Cell of interest centered in the field. Bone marrow smear.
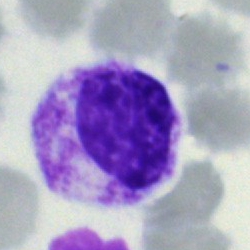

Cell = myelocyte.